Bone marrow smear — 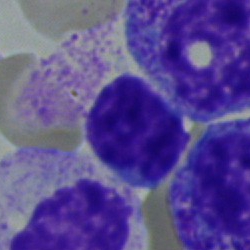 Lymphocyte.